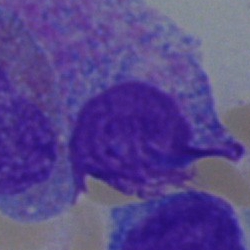
Q: What type of cell is this?
A: An eosinophilic granulocyte.